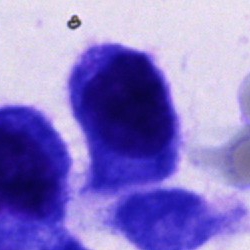
Q: Which cell type is shown here?
A: It is a cell not matching the other categories.